Bone marrow aspirate smear
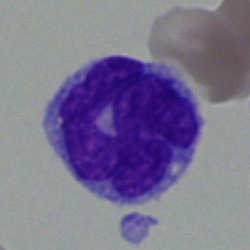Q: What is the morphological classification of this cell?
A: Monocyte.